Bone marrow aspirate smear; 250×250 px:
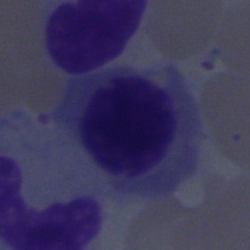 Classification: nucleated red blood cell.